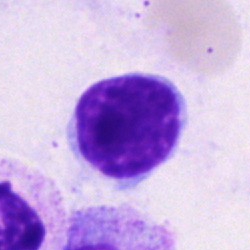
Q: What is the morphological classification of this cell?
A: Lymphocyte.